Bone marrow aspirate smear:
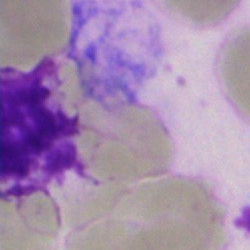
Cell type: artefact.